Bone marrow aspirate smear — 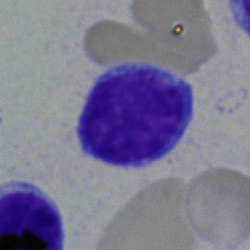
Cell type = lymphocyte.